Bone marrow aspirate smear
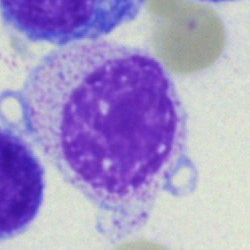 Cell at the center identified as a myelocyte.